Bone marrow smear
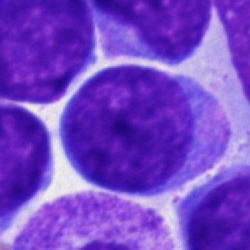 Cell type: blast cell.